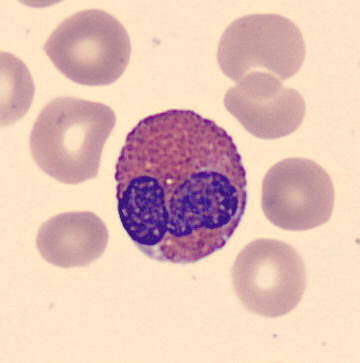 Image: Peripheral blood smear. {"cell_type": "eosinophil", "lineage": "myeloid"}